Bone marrow aspirate smear: 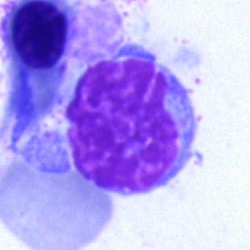

Impression — artefact.